Brightfield, 40× oil-immersion objective; bone marrow smear
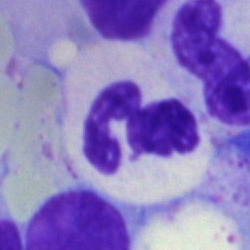{"cell_type": "segmented neutrophil"}